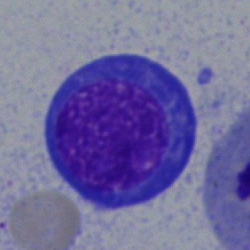 Cell type — nucleated red cell.